Bone marrow aspirate smear. May-Grünwald-Giemsa/Pappenheim stain. Cropped around one cell:
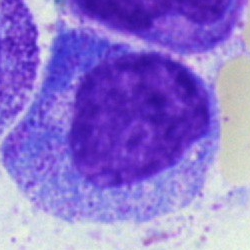A promyelocyte.